Bone marrow smear · brightfield, 40× oil-immersion objective — 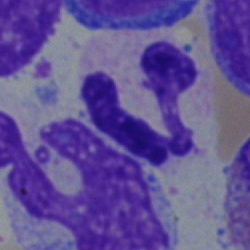
Q: What cell is this?
A: Neutrophil (segmented).